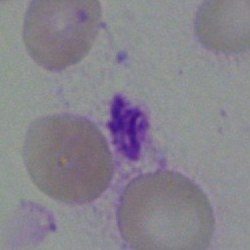Q: What is shown here?
A: This is an artefact.